Peripheral blood film — 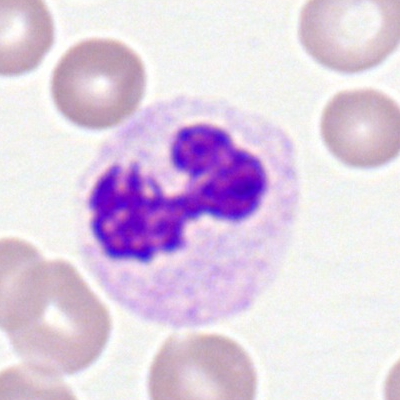 Q: What cell is this?
A: A segmented neutrophil.